Bone marrow smear.
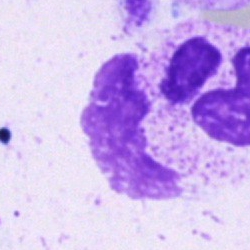Morphology → artefact.